Bone marrow smear: 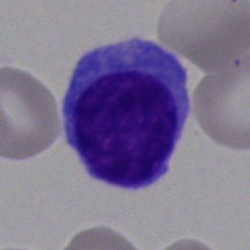
This is a lymphocyte.